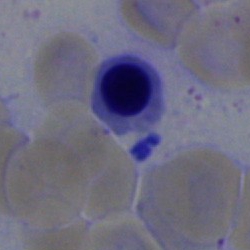
Specimen: bone marrow aspirate smear.
Morphological class: normoblast.
Lineage: erythroid.